Bone marrow smear.
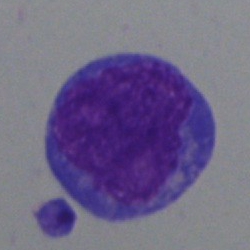
Cell type = blast.